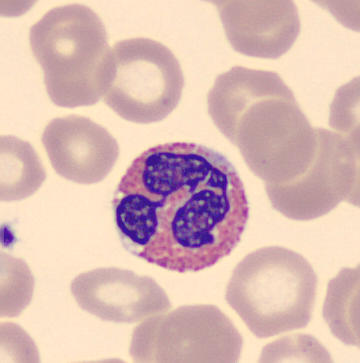Showing an eosinophil. Cell of interest centered in the field. Peripheral blood film.